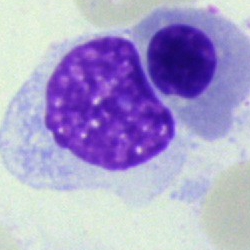Specimen: bone marrow aspirate smear.
Morphological class: normoblast.